Bone marrow smear
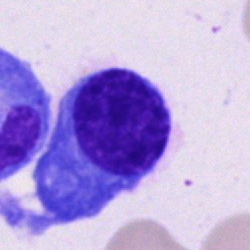

A plasmacyte.